Bone marrow smear; cropped around one cell
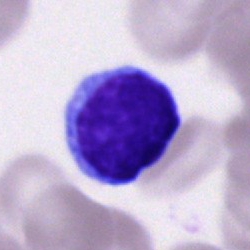
Specimen: bone marrow smear.
Morphological class: lymphocyte.
Lineage: lymphoid.